250 by 250 pixels. Bone marrow aspirate smear: 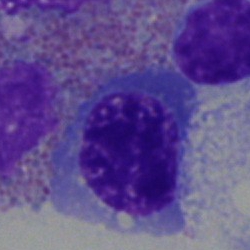 The cell is nucleated red blood cell.